Bone marrow smear — 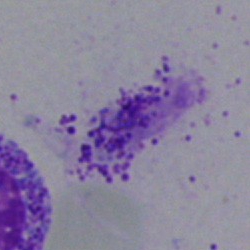
Artifact.